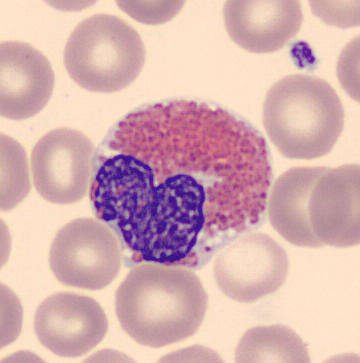

Image: Peripheral blood film. Eosinophilic granulocyte.